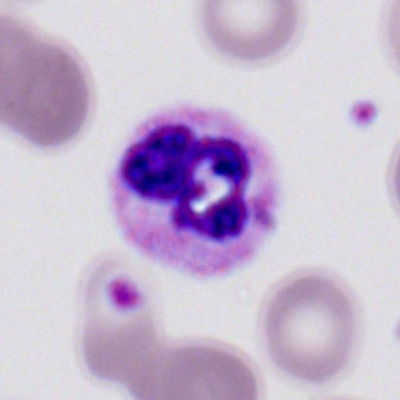Morphological class: segmented neutrophil.